Bone marrow aspirate smear. Cropped around one cell.
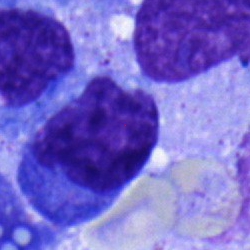 Impression — monocyte.